Bone marrow aspirate smear:
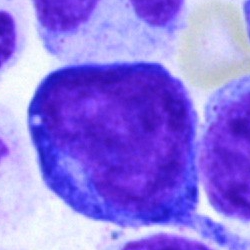 Classification: proerythroblast.